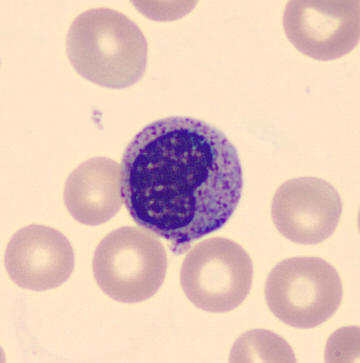
Acquisition: Peripheral blood film. Impression → metamyelocyte.